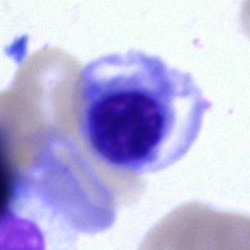

Q: What cell is this?
A: This is a nucleated red blood cell.